Peripheral blood smear; Romanowsky-type stain — 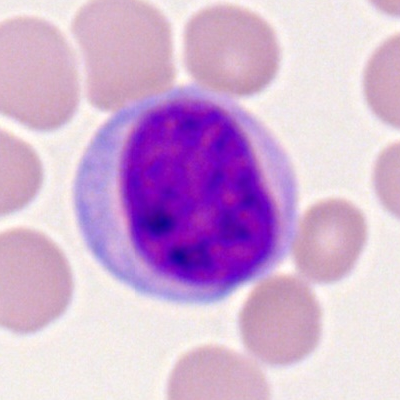
Q: What cell is this?
A: This is a typical lymphocyte.